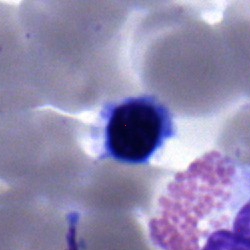 Morphology — normoblast.